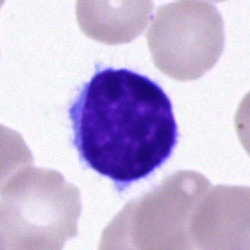 Impression → lymphocyte.